Brightfield, 40× oil-immersion objective; bone marrow smear:
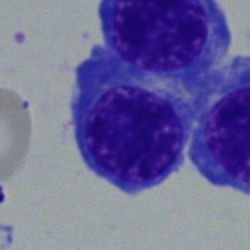
Cell type: nucleated red blood cell.